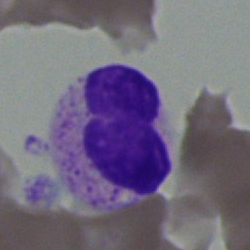

The cell shown is a polymorphonuclear neutrophil.